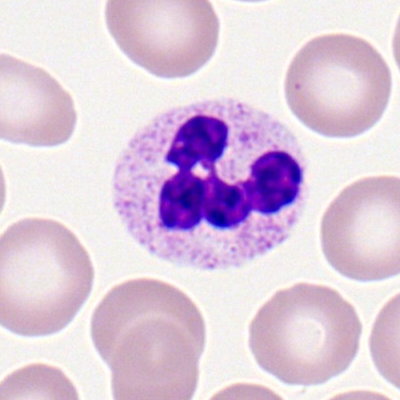
Morphological class = segmented neutrophil.